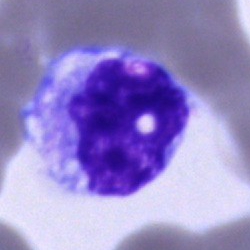 Morphology — monocyte.